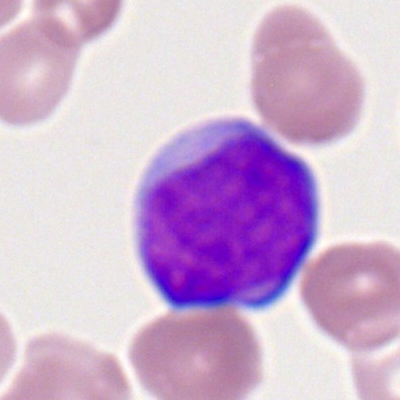
Q: What is the morphological classification of this cell?
A: It is a myeloblast.